Peripheral blood smear. Single-cell crop
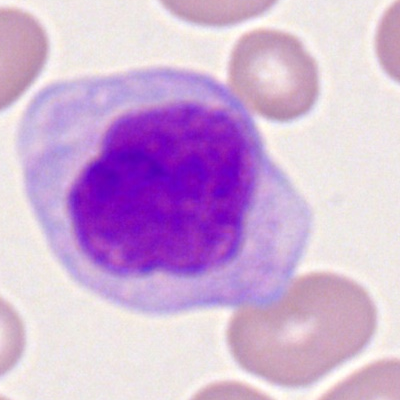
Cell at the center identified as a monocyte.